Bone marrow smear; 250×250 px: 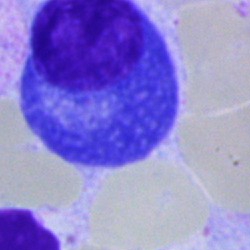
The cell is plasmacyte.